Bone marrow aspirate smear; brightfield microscopy, 40× oil immersion; Pappenheim-stained:
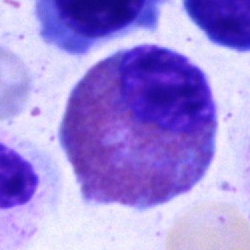
Eosinophil.